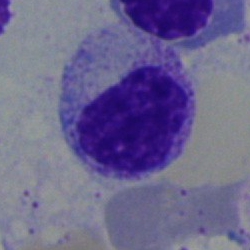
Morphology → myelocyte.